Peripheral blood smear. 400 by 400 pixels — 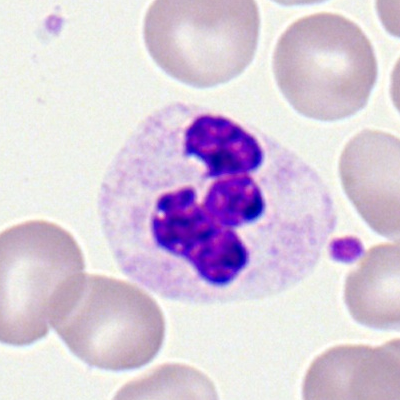 Q: What is the morphological classification of this cell?
A: This is a neutrophil (segmented).